Brightfield, 40× oil-immersion objective. 250 by 250 pixels. Bone marrow smear:
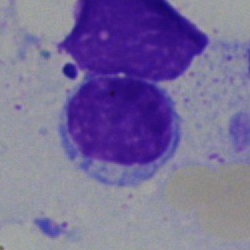

Q: Identify the cell.
A: It is a lymphocyte.